Bone marrow aspirate smear; Pappenheim-stained — 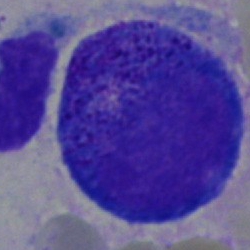
{"cell_type": "promyelocyte"}